Bone marrow aspirate smear — 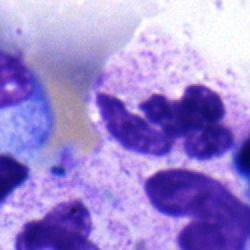 {"cell_type": "neutrophil (segmented)", "lineage": "myeloid"}